250×250; bone marrow aspirate smear; MGG-stained.
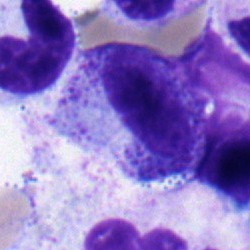Q: What is shown here?
A: This is a myelocyte.